Peripheral blood smear.
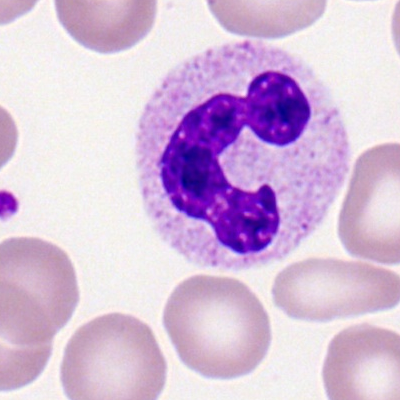Morphology — polymorphonuclear neutrophil.